Bone marrow smear · single-cell crop: 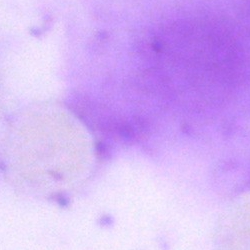Cell type: artefact.